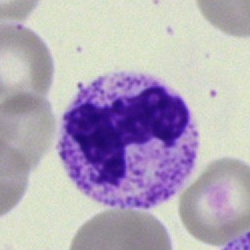
Specimen: bone marrow aspirate smear.
Cell type: eosinophilic granulocyte.